Bone marrow smear; MGG-stained — 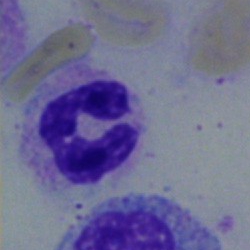Cell at the center identified as a segmented neutrophil.